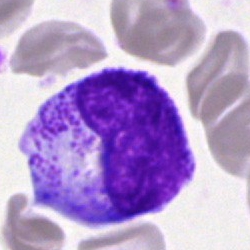 A myelocyte on a bone marrow smear.